Bone marrow aspirate smear:
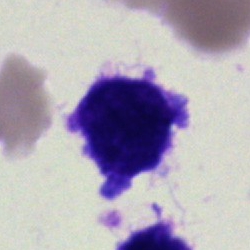An artifact.